Bone marrow aspirate smear · MGG-stained · 250×250:
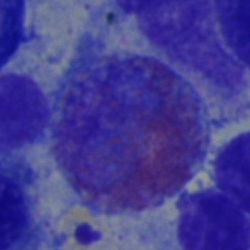
Impression → eosinophil.